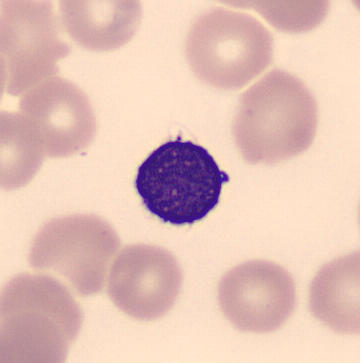

Peripheral blood film.

The cell shown is a lymphocyte.